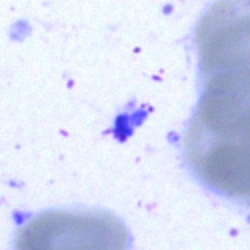

Specimen: bone marrow aspirate smear.
Classification: artefact.